MGG-stained. Bone marrow smear. Single-cell crop
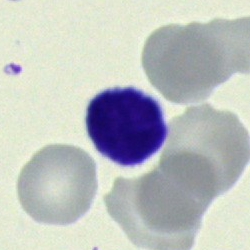

Impression → lymphocyte.